Bone marrow smear
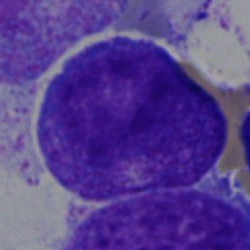

Q: What type of cell is this?
A: A promyelocyte.